250 by 250 pixels; field centered on one cell; bone marrow smear:
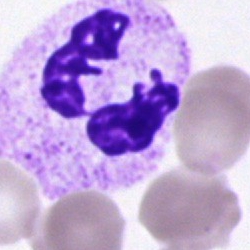The cell shown is a neutrophil (segmented).